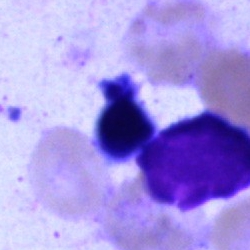

Q: What is shown here?
A: It is an artefact.